Brightfield microscopy, 40× oil immersion · bone marrow aspirate smear.
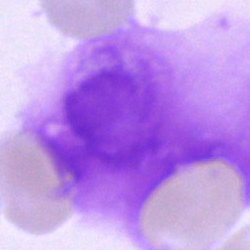Classification: artifact.